Peripheral blood film — 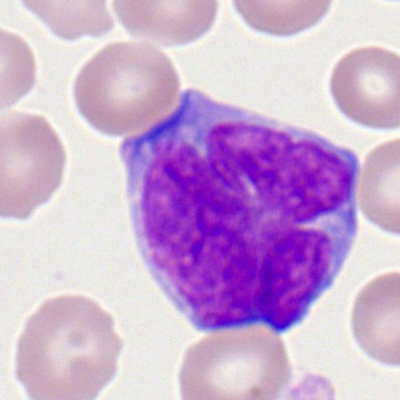 Cell at the center identified as a myeloblast.